Peripheral blood film: 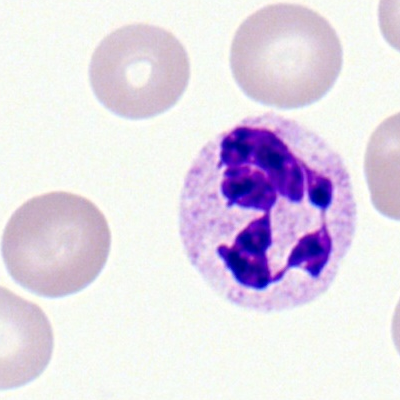
Cell = polymorphonuclear neutrophil.